Bone marrow aspirate smear — 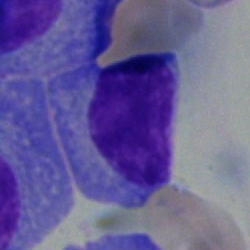 Morphology consistent with a plasmacyte.